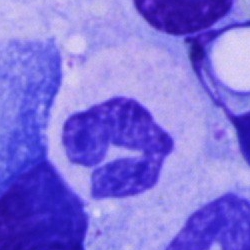

The cell type is segmented neutrophil.